Image size 250×250 · Pappenheim-stained · bone marrow aspirate smear
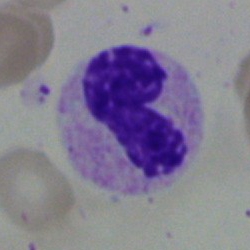 Q: What is shown here?
A: This is a neutrophil (band).